Bone marrow smear: 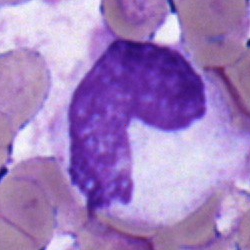 {"cell_type": "stab cell", "lineage": "myeloid"}